250×250 px; brightfield microscopy, 40× oil immersion; bone marrow aspirate smear
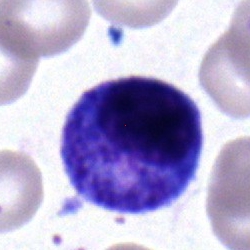 Showing a promyelocyte.